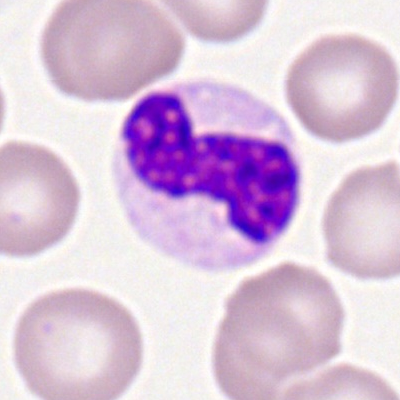 Morphology → band neutrophil.